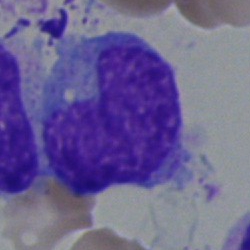
Single-cell crop from a bone marrow smear: monocyte.